Bone marrow aspirate smear — 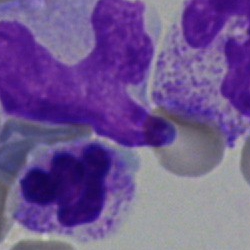Q: What is the morphological classification of this cell?
A: It is a segmented neutrophil.